Bone marrow aspirate smear · 250 by 250 pixels · brightfield microscopy, 40× oil immersion — 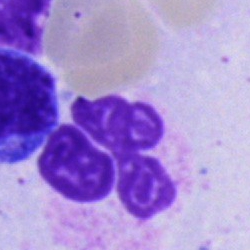
Q: Identify the cell.
A: This is a neutrophil (segmented).